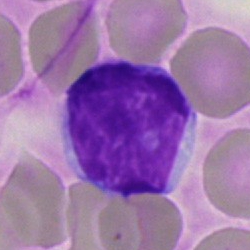

Classification: lymphocyte.